Bone marrow smear:
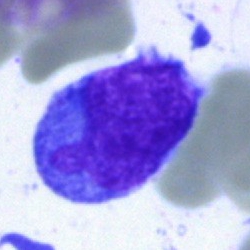

Morphology consistent with a blast cell.